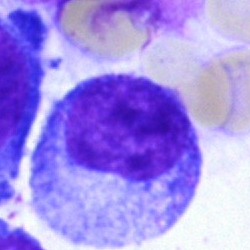
Classification = progranulocyte.